Bone marrow aspirate smear
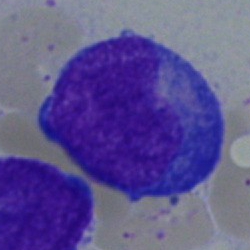

Specimen: bone marrow aspirate smear.
Classification: blast.